Peripheral blood smear.
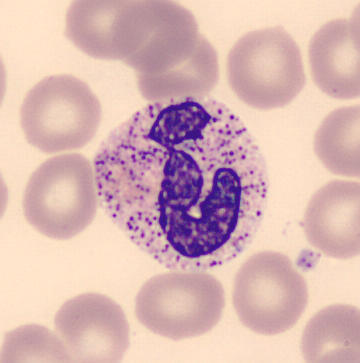
Q: What type of cell is this?
A: This is a polymorphonuclear neutrophil.